Bone marrow aspirate smear. May-Grünwald-Giemsa/Pappenheim stain. 40× oil immersion — 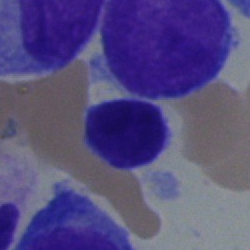

Showing a lymphocyte.